Bone marrow aspirate smear · Pappenheim-stained: 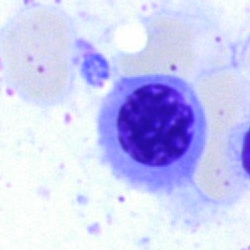Classification = normoblast.